Bone marrow aspirate smear · image size 250×250.
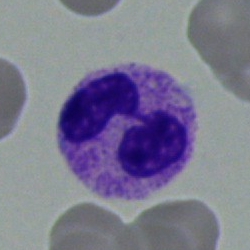

Showing a neutrophil (segmented).